Bone marrow aspirate smear: 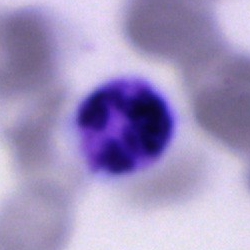Segmented neutrophil.